Single-cell crop. Bone marrow aspirate smear:
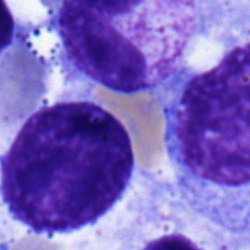
Q: Identify the cell.
A: Stab cell.